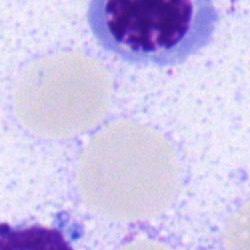
Q: What is the morphological classification of this cell?
A: It is an erythroblast.